250×250. Bone marrow aspirate smear
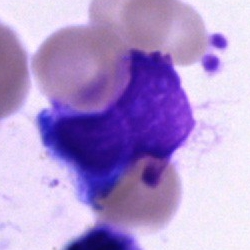
The cell shown is an artefact.